Bone marrow aspirate smear. 250×250 px. 40× oil immersion — 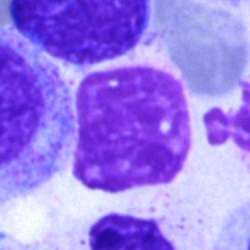
Q: What is shown here?
A: An artifact.